250×250 · bone marrow aspirate smear:
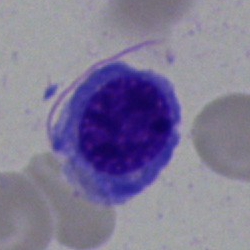

Morphology consistent with a normoblast.